Bone marrow aspirate smear. Cell of interest centered in the field
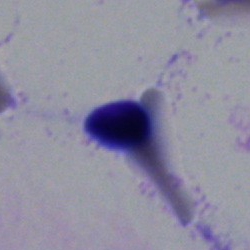
Morphology → artifact.